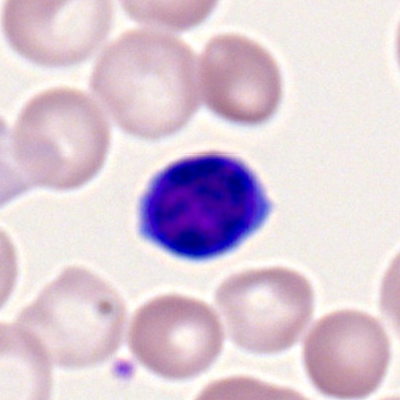
{"cell_type": "typical lymphocyte", "lineage": "lymphoid"}